Single-cell crop; Pappenheim-stained; bone marrow smear
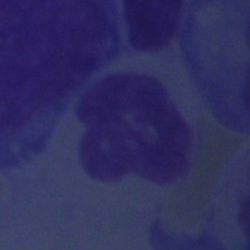 The cell shown is an artefact.